Peripheral blood smear; 100× oil immersion, 14.14 px/µm.
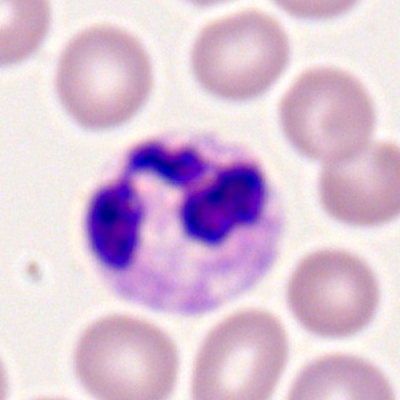{"cell_type": "segmented neutrophil", "lineage": "myeloid"}